Bone marrow aspirate smear. 250 by 250 pixels. 40× objective, oil immersion — 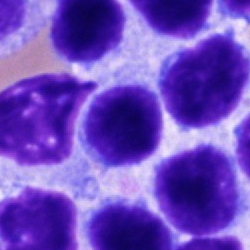 Showing a lymphocyte.